Brightfield, 40× oil-immersion objective; bone marrow aspirate smear
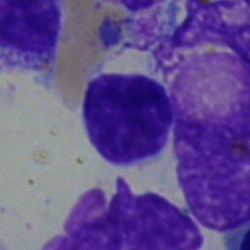
Specimen: bone marrow smear.
Cell type: lymphocyte.